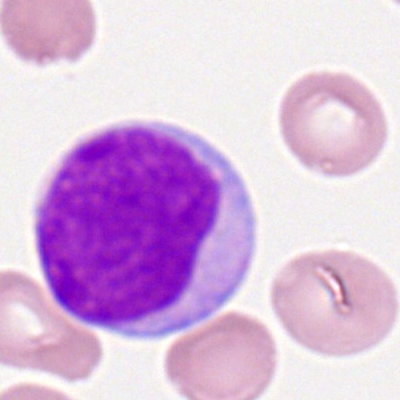

Specimen: peripheral blood smear.
Cell: myeloid blast.
Lineage: myeloid.